Bone marrow aspirate smear:
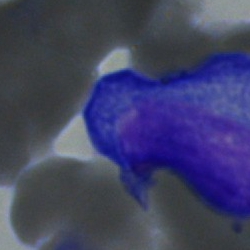
Cell = plasma cell.